Bone marrow aspirate smear: 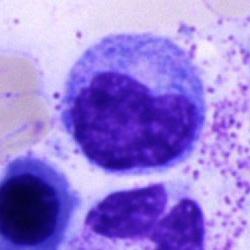

Morphological class — monocyte.